40× oil immersion · May-Grünwald-Giemsa/Pappenheim stain · bone marrow aspirate smear: 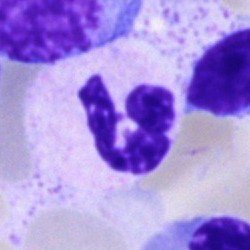
The cell shown is a segmented neutrophil.